250 by 250 pixels; bone marrow aspirate smear; MGG-stained — 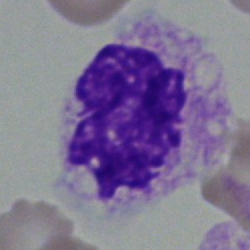

Impression → neutrophil (segmented).